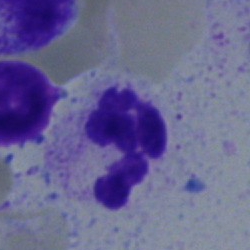Impression → segmented neutrophil.